Bone marrow smear. May-Grünwald-Giemsa/Pappenheim stain. 250×250 px.
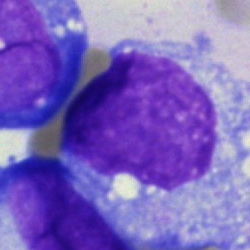 The cell shown is a monocyte.